Bone marrow smear. 250×250.
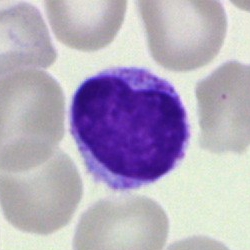 Cell: lymphocyte.